Bone marrow smear:
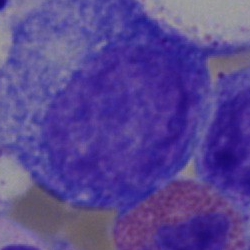

Cell at the center identified as a progranulocyte.